Bone marrow smear — 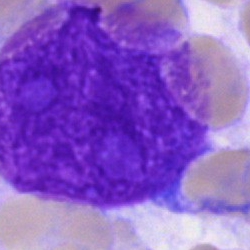
Specimen: bone marrow smear.
Cell type: artefact.